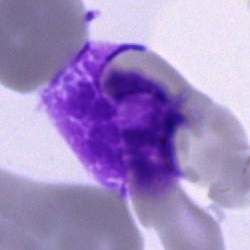 Bone marrow aspirate smear, cell at the center — artefact.